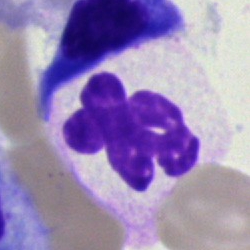 Cell at the center identified as a neutrophil (segmented).